Cell of interest centered in the field; peripheral blood smear:
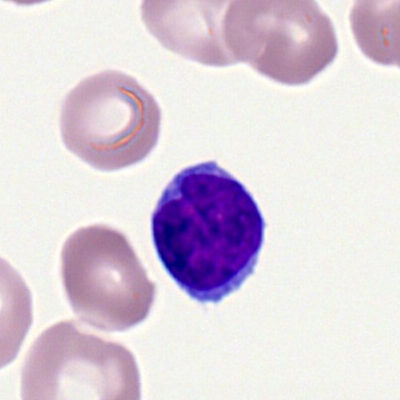 Specimen: peripheral blood smear.
Cell: lymphocyte.
Lineage: lymphoid.